Bone marrow aspirate smear · cropped around one cell — 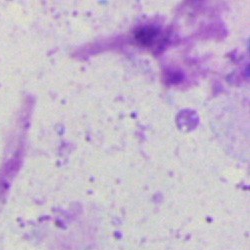 Specimen: bone marrow aspirate smear.
Morphological class: artefact.